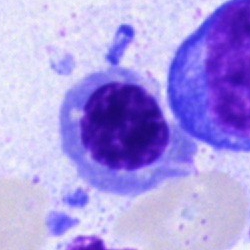Specimen: bone marrow smear.
Cell type: erythroblast.